Bone marrow aspirate smear — 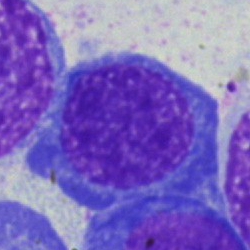

Morphology consistent with a normoblast.